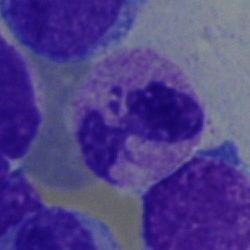

Impression — segmented neutrophil.